May-Grünwald-Giemsa/Pappenheim stain; bone marrow aspirate smear.
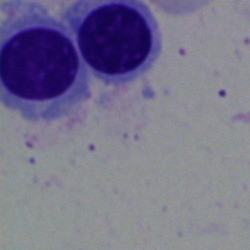
Morphological class = nucleated red cell.